Image size 250×250 · May-Grünwald-Giemsa/Pappenheim stain · bone marrow smear
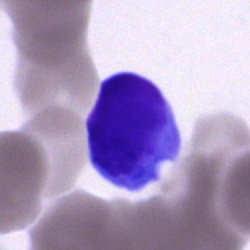Q: Which cell type is shown here?
A: A lymphocyte.